Single-cell crop; image size 250×250; bone marrow aspirate smear.
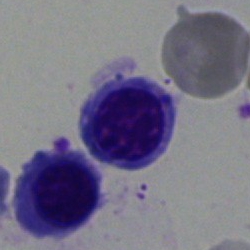 Specimen: bone marrow aspirate smear.
Cell: nucleated red cell.